Bone marrow smear: 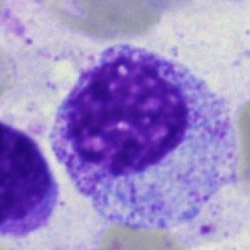Morphological class — myelocyte.